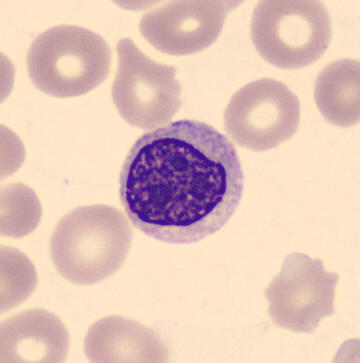
Peripheral blood smear. Identified as a myelocyte.